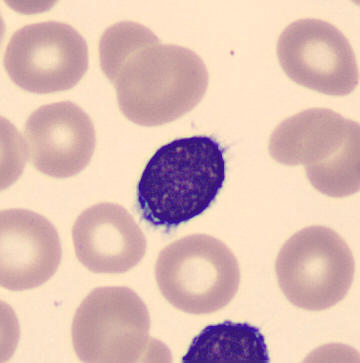
This is a lymphocyte.

Acquisition: Peripheral blood film.